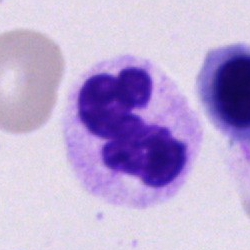
Morphology — polymorphonuclear neutrophil.